Bone marrow aspirate smear:
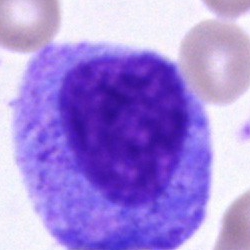

Cell at the center identified as a promyelocyte.